Bone marrow smear.
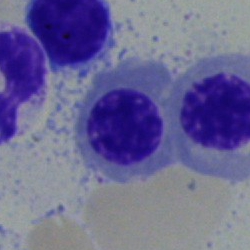Q: Identify the cell.
A: A nucleated red cell.